Cell of interest centered in the field; May-Grünwald-Giemsa stain; bone marrow aspirate smear — 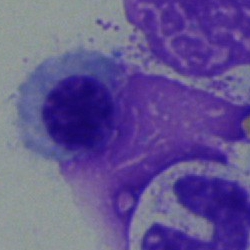
Cell type = nucleated red cell.